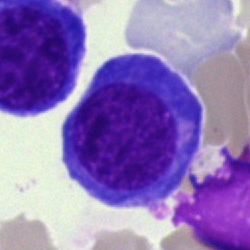

This is a normoblast.